Peripheral blood film — 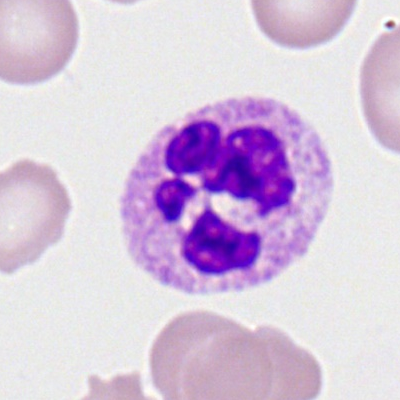

A polymorphonuclear neutrophil.